250 by 250 pixels · bone marrow aspirate smear
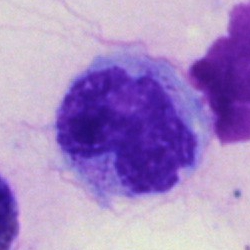

{"cell_type": "monocyte", "lineage": "myeloid"}